Bone marrow aspirate smear
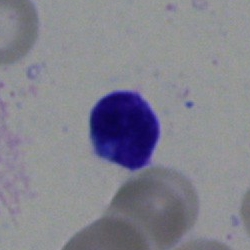

{"cell_type": "lymphocyte", "lineage": "lymphoid"}